Bone marrow smear
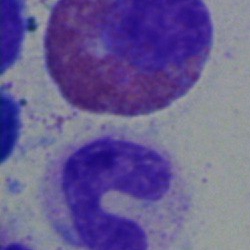
The cell type is band-form neutrophil.